Field centered on one cell. 40× objective, oil immersion. Bone marrow aspirate smear.
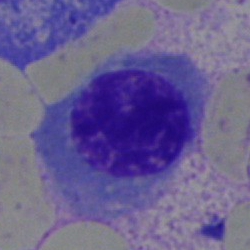 Impression → nucleated red cell.